Bone marrow aspirate smear — 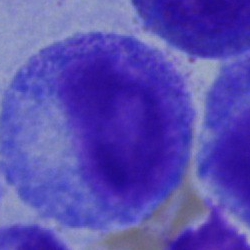
Q: What is the morphological classification of this cell?
A: This is a progranulocyte.